Bone marrow smear: 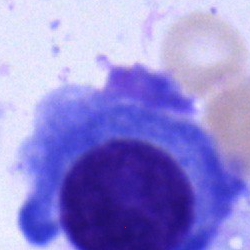
The cell shown is a plasmacyte.